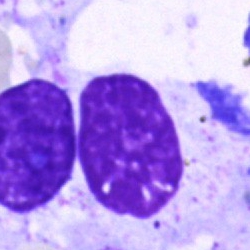 Cell at the center identified as an artifact.